Bone marrow aspirate smear — 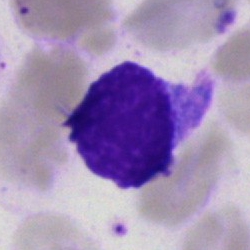Specimen: bone marrow smear.
Morphological class: lymphocyte.
Lineage: lymphoid.